Brightfield microscopy, 40× oil immersion · image size 250×250 · bone marrow smear — 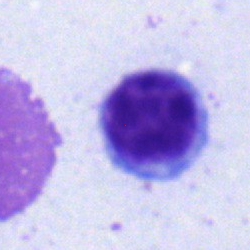
Lymphocyte.